Bone marrow aspirate smear.
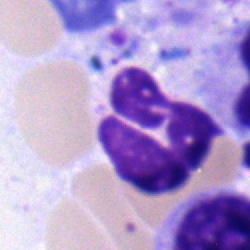The classification is polymorphonuclear neutrophil.